Bone marrow smear
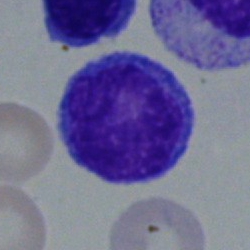 Morphology → blast cell.